Bone marrow aspirate smear
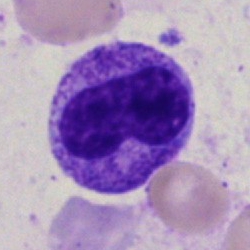
The cell type is stab cell.